Bone marrow aspirate smear
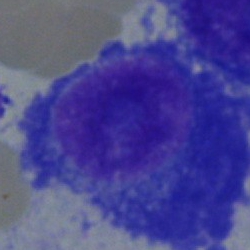

Specimen: bone marrow smear.
Classification: plasma cell.